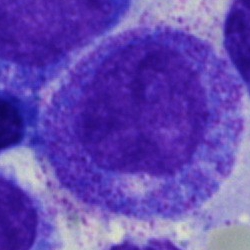

Morphology consistent with a myelocyte.